Bone marrow smear: 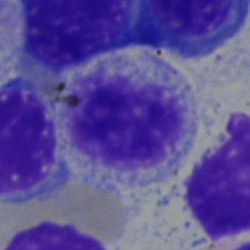Showing a myelocyte.